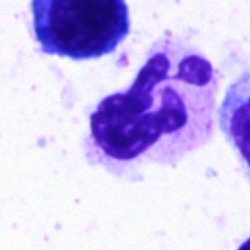This is a segmented neutrophil.